Bone marrow aspirate smear:
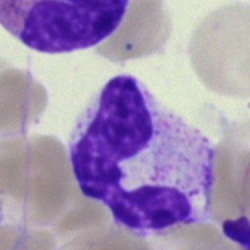

Morphology → neutrophil (segmented).